Field centered on one cell; bone marrow smear
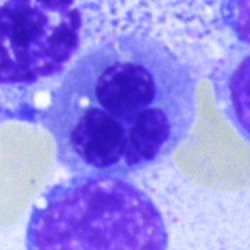
{"cell_type": "normoblast"}